Bone marrow aspirate smear
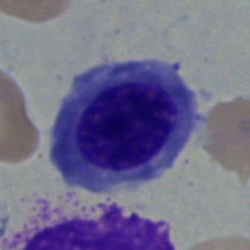

The cell shown is an erythroblast.